Cropped around one cell. Bone marrow aspirate smear. 250 by 250 pixels.
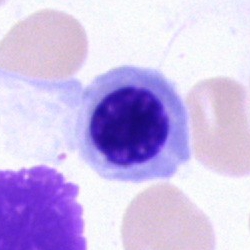 Q: Which cell type is shown here?
A: It is a normoblast.